Bone marrow smear:
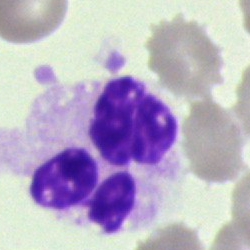

Q: What cell is this?
A: Segmented neutrophil.